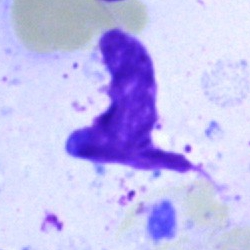Single-cell crop from a bone marrow smear: artifact.